Bone marrow smear · single-cell crop · 250×250.
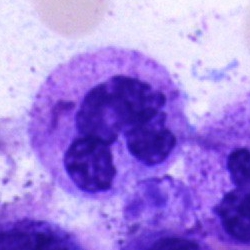
Morphology → segmented neutrophil.